Bone marrow aspirate smear
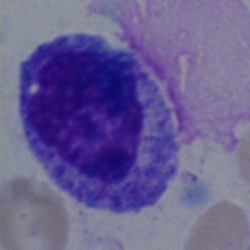Progranulocyte.